Bone marrow smear: 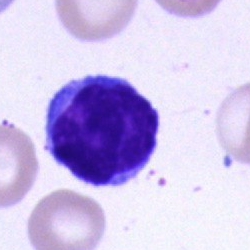Q: What is shown here?
A: It is a lymphocyte.